Field centered on one cell. Bone marrow smear:
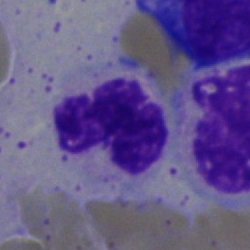

A polymorphonuclear neutrophil.